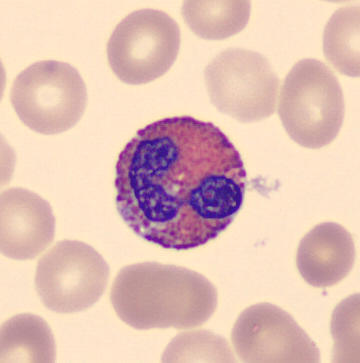
Peripheral blood smear · single-cell crop.

The classification is eosinophil.